Bone marrow smear
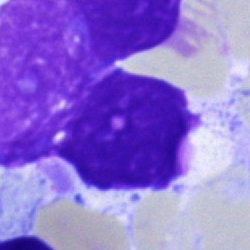
An artefact.